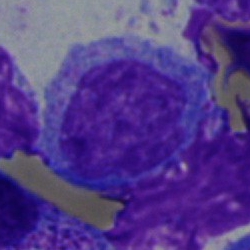
Cell type — blast.